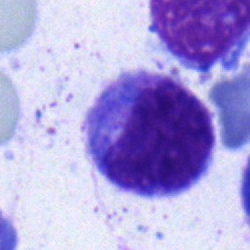Morphology → monocyte.